Bone marrow smear — 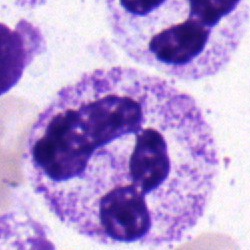 Showing a segmented neutrophil.